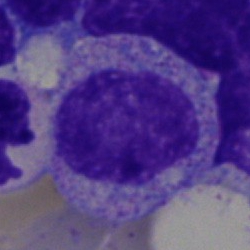

Morphology — myelocyte.